Bone marrow aspirate smear. 40× objective, oil immersion. 250×250 px — 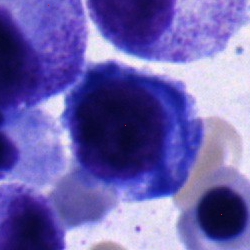Morphology → plasma cell.